Field centered on one cell; bone marrow smear; brightfield, 40× oil-immersion objective
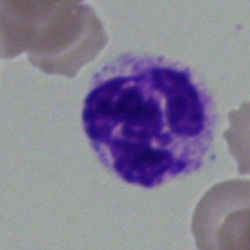The cell shown is a polymorphonuclear neutrophil.